Bone marrow aspirate smear: 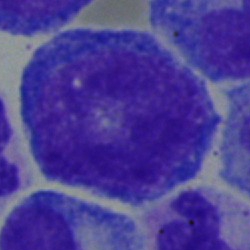

This is a blast.